Bone marrow aspirate smear: 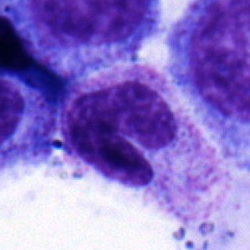

The classification is band-form neutrophil.